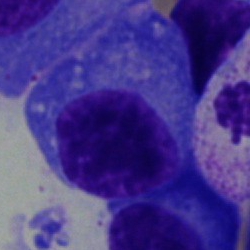 Q: What cell is this?
A: It is a plasma cell.